Peripheral blood smear. MGG-stained: 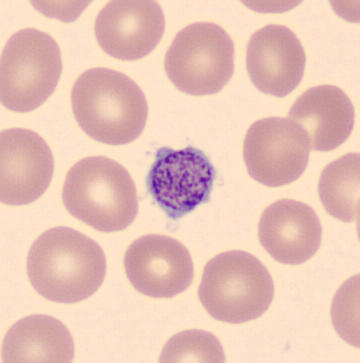
{"cell_type": "thrombocyte"}